Bone marrow smear.
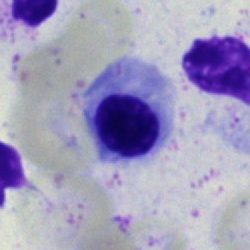Specimen: bone marrow smear.
Morphological class: erythroblast.
Lineage: erythroid.